Bone marrow aspirate smear:
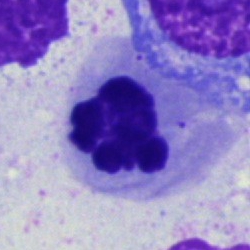
Classification = nucleated red cell.